Bone marrow aspirate smear: 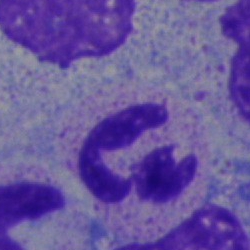

This is a polymorphonuclear neutrophil.